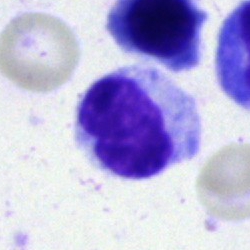
A myelocyte on a bone marrow smear.